Bone marrow smear; May-Grünwald-Giemsa stain:
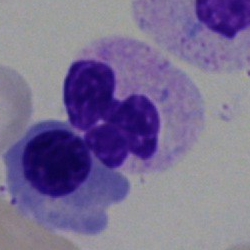 {"cell_type": "neutrophil (segmented)"}